Bone marrow smear
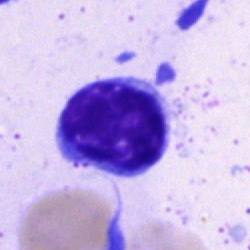 Cell: lymphocyte.